250 by 250 pixels. Bone marrow smear. Pappenheim-stained.
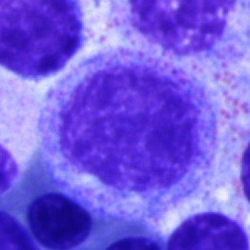Q: What cell is this?
A: It is a myelocyte.